Bone marrow smear: 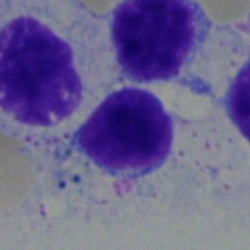

Morphological class: lymphocyte.